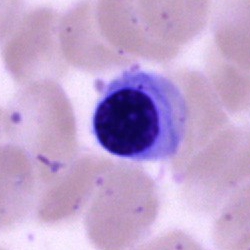Classification = nucleated red blood cell.